Bone marrow smear: 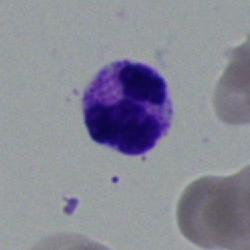 Cell = neutrophil (segmented).